Image size 250×250 · bone marrow aspirate smear · field centered on one cell:
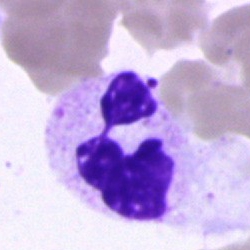Cell type = polymorphonuclear neutrophil.